Single-cell crop. Bone marrow aspirate smear
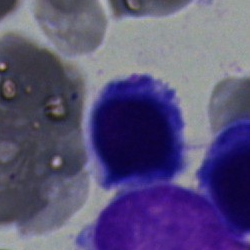

Classification: erythroblast.